Bone marrow smear · cropped around one cell:
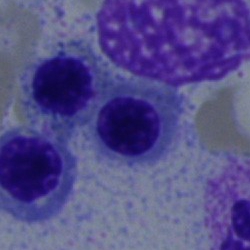

Specimen: bone marrow aspirate smear.
Cell type: normoblast.